Bone marrow smear: 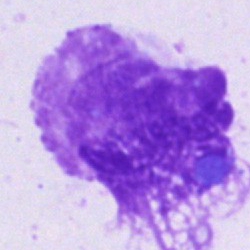
Artifact.